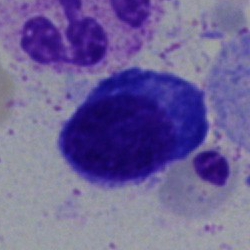 Q: Identify the cell.
A: Plasmacyte.